Peripheral blood smear
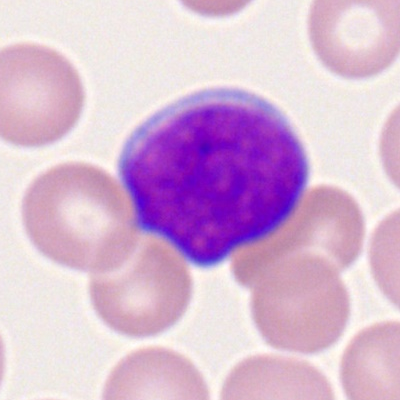 Showing a myeloblast.